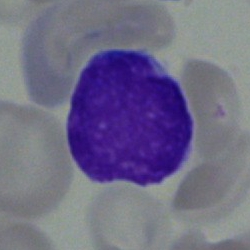Q: Which cell type is shown here?
A: A blast.